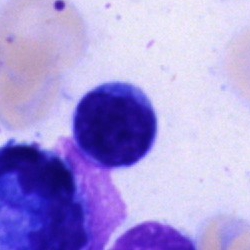
Q: Identify the cell.
A: Lymphocyte.